250 by 250 pixels · bone marrow aspirate smear.
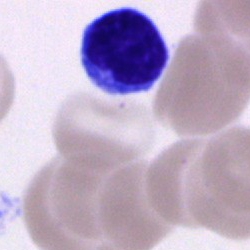

Specimen: bone marrow aspirate smear.
Cell: lymphocyte.
Lineage: lymphoid.